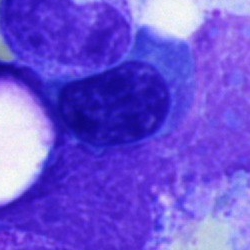 The cell is nucleated red cell.